Bone marrow aspirate smear: 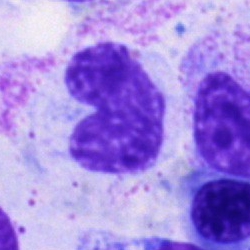 The cell is metamyelocyte.